Bone marrow aspirate smear.
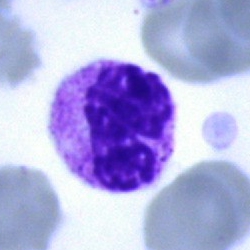 Band-form neutrophil.